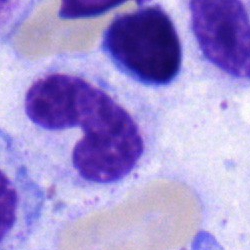The morphological class is neutrophil (band).